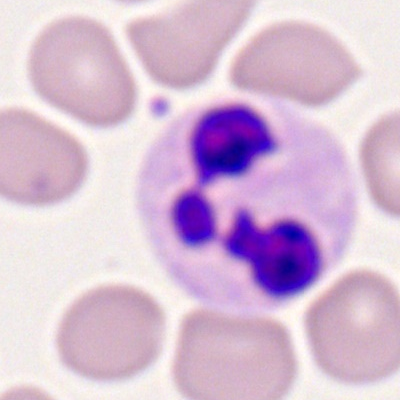Cell type: segmented neutrophil.